Bone marrow smear · MGG-stained:
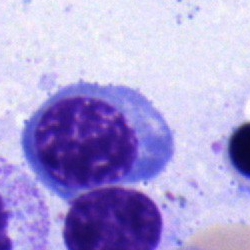
Q: What type of cell is this?
A: This is an erythroblast.